Bone marrow aspirate smear:
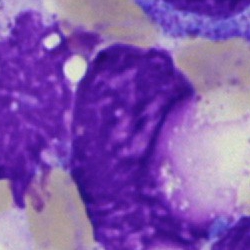The cell shown is an artefact.